MGG-stained · bone marrow aspirate smear — 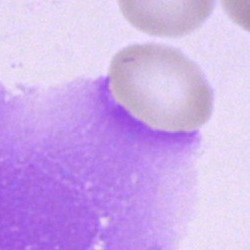
This is an artifact.